Bone marrow aspirate smear — 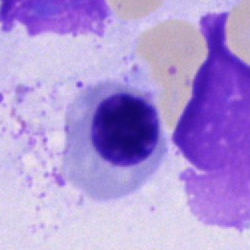

Specimen: bone marrow smear.
Cell: normoblast.